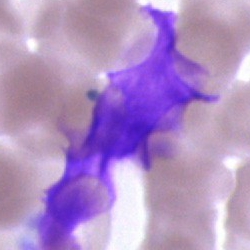
Specimen: bone marrow aspirate smear.
Morphological class: artefact.